Bone marrow smear; brightfield, 40× oil-immersion objective:
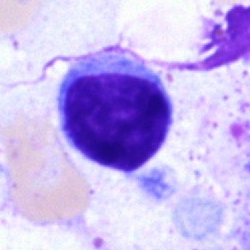 A lymphocyte.